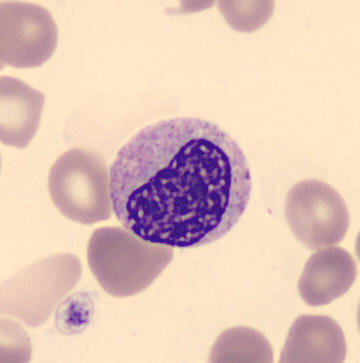
Preparation: Peripheral blood smear.

Identified as a metamyelocyte.